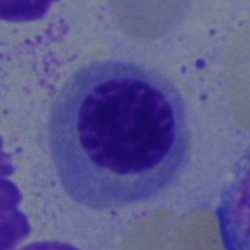Single-cell crop from a bone marrow smear: normoblast.